Bone marrow smear: 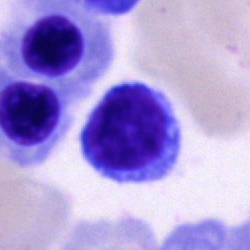 The cell shown is a lymphocyte.